Bone marrow aspirate smear · 40× objective, oil immersion
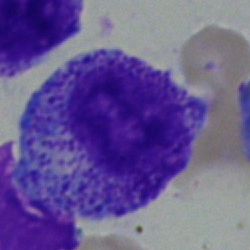
Morphology consistent with a myelocyte.